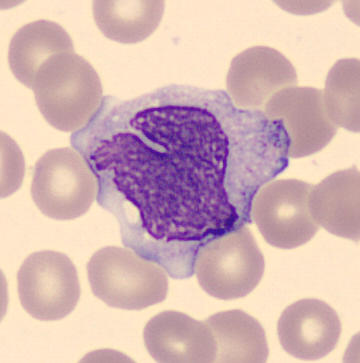

Preparation: Peripheral blood smear. Morphology consistent with a monocyte.